Bone marrow aspirate smear · field centered on one cell — 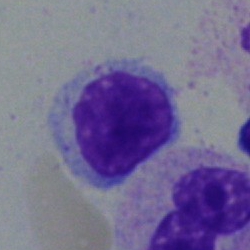Q: What type of cell is this?
A: Lymphocyte.